Image size 250×250 · brightfield microscopy, 40× oil immersion · bone marrow aspirate smear: 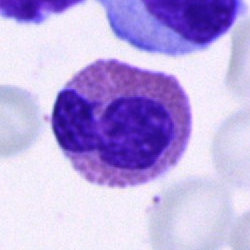Specimen: bone marrow smear.
Morphological class: eosinophilic granulocyte.